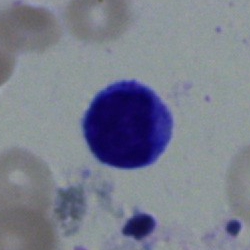
Lymphocyte.